Bone marrow smear: 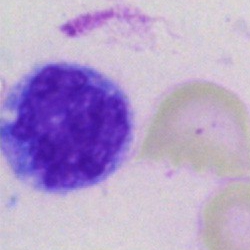
Classification — monocyte.